Bone marrow smear.
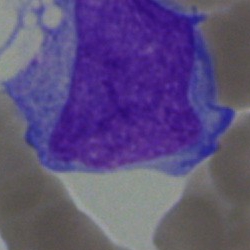 {"cell_type": "basophil", "lineage": "myeloid"}